Bone marrow aspirate smear · brightfield microscopy, 40× oil immersion.
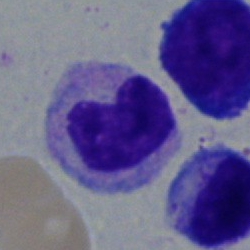 A band neutrophil.